Bone marrow smear: 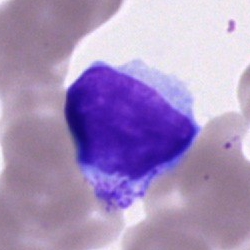 Cell: lymphocyte.